Bone marrow smear; 250×250:
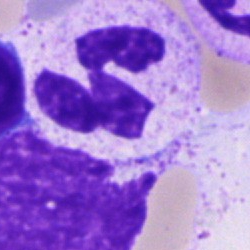{"cell_type": "neutrophil (segmented)"}